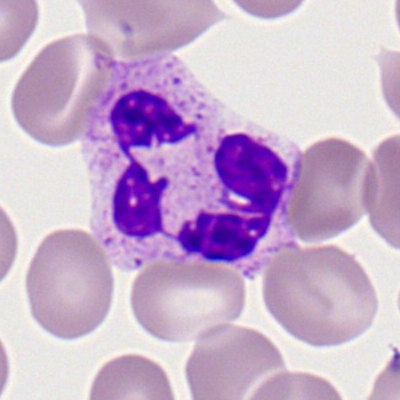Cell at the center identified as a polymorphonuclear neutrophil.